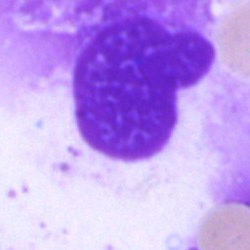 Q: What is shown here?
A: Artefact.